Bone marrow smear:
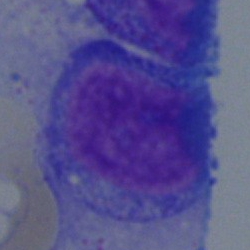

The morphological class is blast.